250×250; bone marrow aspirate smear: 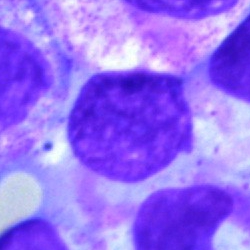 This is an artefact.